40× oil immersion. Bone marrow smear. Image size 250×250:
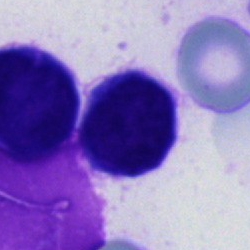
An unidentifiable cell.